Cropped around one cell. Bone marrow smear
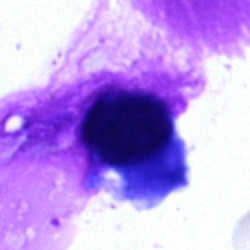 This is a normoblast.